Bone marrow aspirate smear: 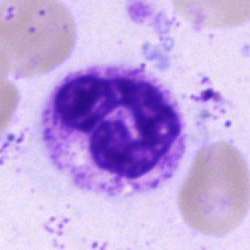

Cell at the center identified as a segmented neutrophil.